Peripheral blood smear
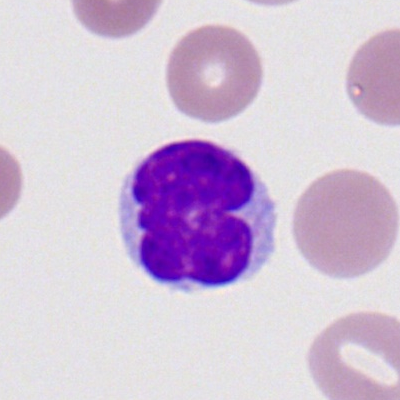
This is a lymphocyte.